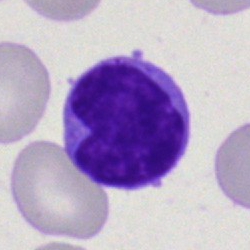 Lymphocyte.